Bone marrow smear — 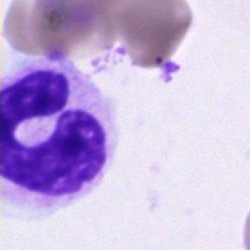
Cell at the center identified as a neutrophil (band).